Bone marrow aspirate smear:
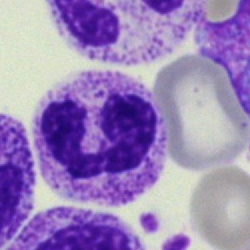 A segmented neutrophil.